Bone marrow aspirate smear — 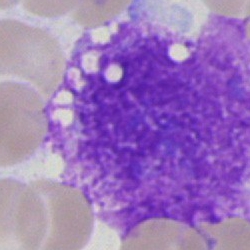Q: What is shown here?
A: An artifact.